Bone marrow aspirate smear
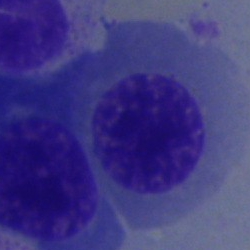 Q: What is shown here?
A: It is a normoblast.